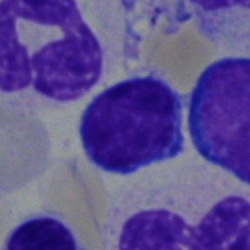 Lymphocyte.